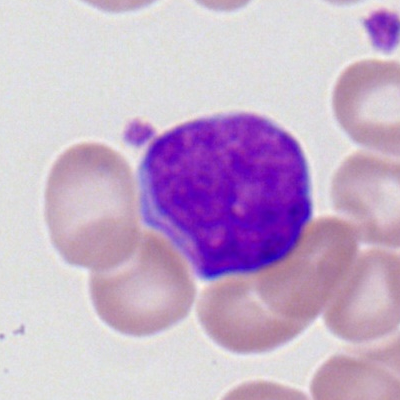Morphological class — myeloblast.